Brightfield microscopy, 40× oil immersion. 250×250. Bone marrow aspirate smear: 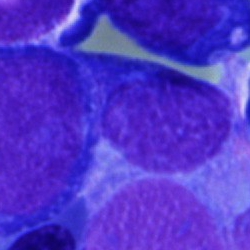

This is a lymphocyte.